Bone marrow smear · brightfield microscopy, 40× oil immersion · cropped around one cell:
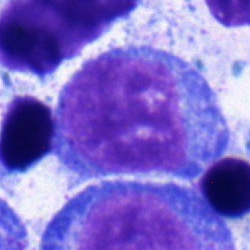Q: Which cell type is shown here?
A: Blast.